Bone marrow smear
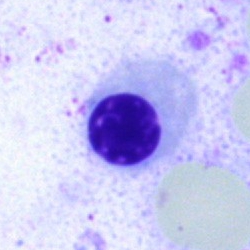 A nucleated red cell.